Bone marrow aspirate smear. 250×250: 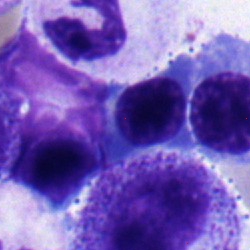Specimen: bone marrow smear.
Cell: normoblast.